40× objective, oil immersion. Bone marrow aspirate smear. Field centered on one cell
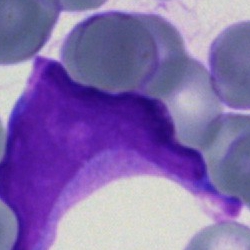Showing a blast.